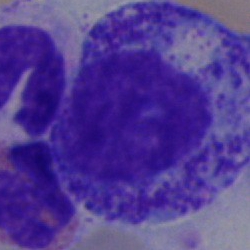 Morphology — progranulocyte.